Bone marrow smear
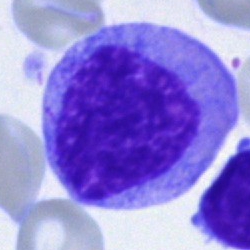 Q: What type of cell is this?
A: Promyelocyte.